Bone marrow smear · MGG-stained · cell of interest centered in the field: 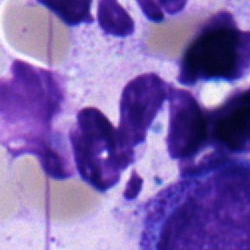
This is a segmented neutrophil.